40× oil immersion · field centered on one cell · bone marrow aspirate smear:
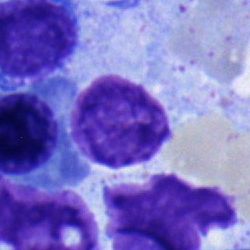Showing a lymphocyte.